Bone marrow aspirate smear · field centered on one cell.
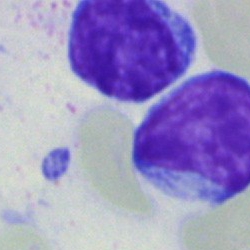

A lymphocyte.